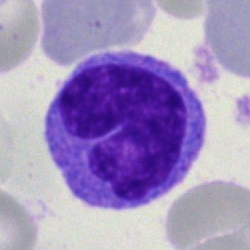
Morphology consistent with a monocyte.